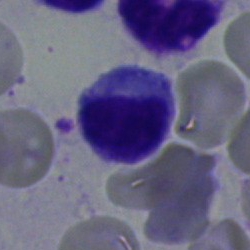Lymphocyte.